CellaVision DM96 digital cell image. Peripheral blood film:
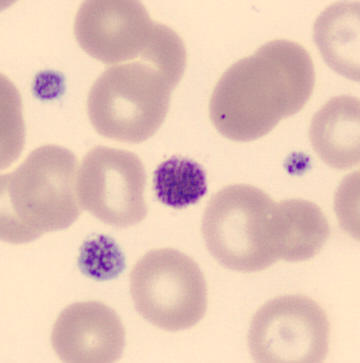
A platelet (thrombocyte).